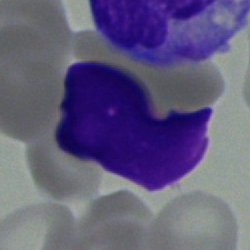
An artefact on a bone marrow smear.